40× oil immersion. May-Grünwald-Giemsa stain. Bone marrow smear
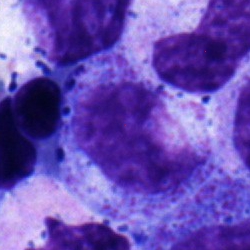
Specimen: bone marrow aspirate smear.
Morphological class: myelocyte.